Bone marrow aspirate smear; brightfield, 40× oil-immersion objective
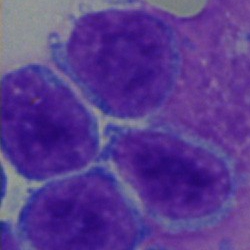
Morphology → lymphocyte.